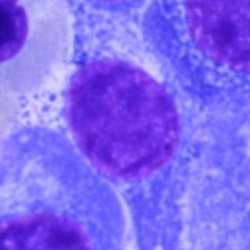Classification = plasma cell.